250 by 250 pixels. Brightfield, 40× oil-immersion objective. Bone marrow aspirate smear:
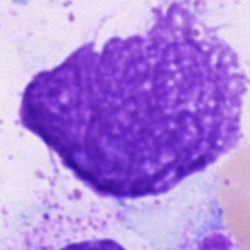Q: What is shown here?
A: This is an artefact.